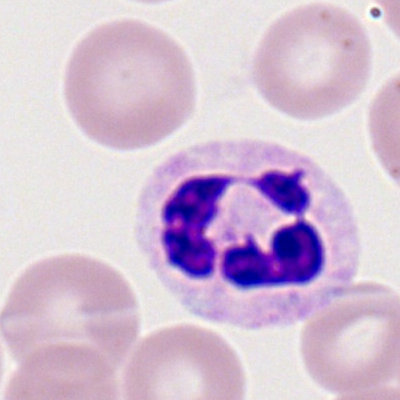
Specimen: peripheral blood smear.
Cell: segmented neutrophil.